Bone marrow aspirate smear.
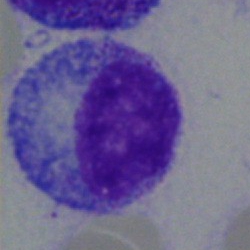Classification — progranulocyte.